Bone marrow aspirate smear — 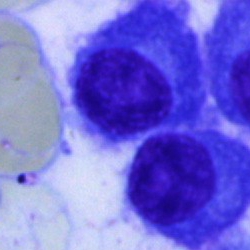Cell type = plasma cell.